Bone marrow aspirate smear. Brightfield microscopy, 40× oil immersion.
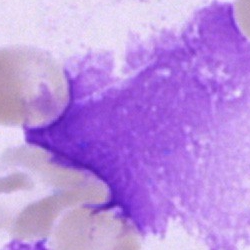

Classification: artefact.